Bone marrow smear.
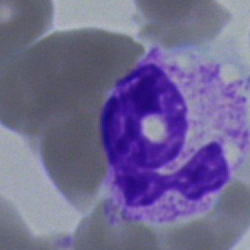
Q: Which cell type is shown here?
A: A neutrophil (segmented).